Cell of interest centered in the field · Romanowsky stain · peripheral blood smear: 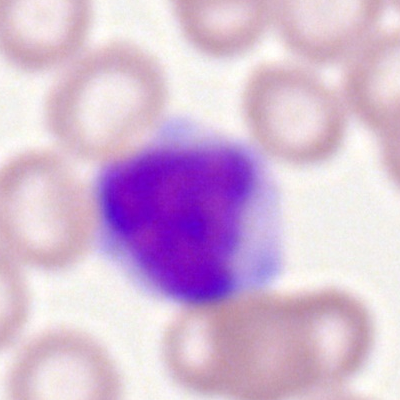Specimen: peripheral blood smear.
Classification: typical lymphocyte.